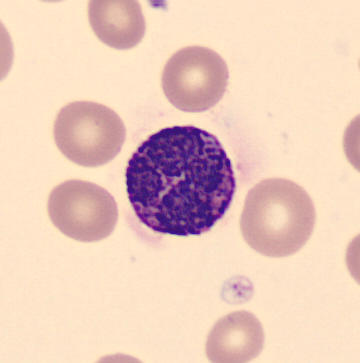 Morphological class — basophilic granulocyte. Image: Field centered on one cell; peripheral blood smear.